Bone marrow smear.
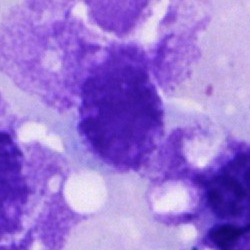

Q: What is shown here?
A: An artifact.